Cropped around one cell; bone marrow aspirate smear
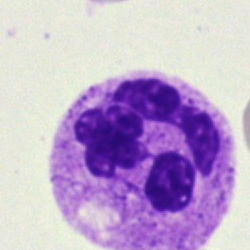

The cell shown is a neutrophil (segmented).